250×250; bone marrow aspirate smear:
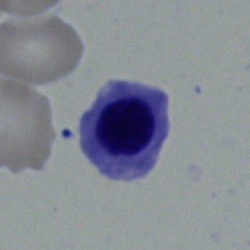 This is a normoblast.